Bone marrow smear — 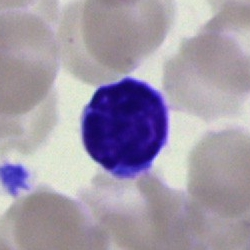
This is a lymphocyte.